Cell of interest centered in the field. Bone marrow smear — 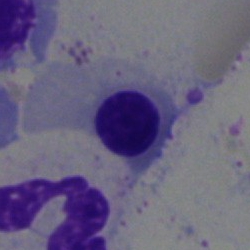

{"cell_type": "nucleated red cell", "lineage": "erythroid"}